Bone marrow smear.
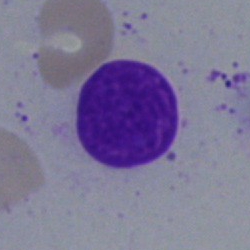 Cell — lymphocyte.